Cropped around one cell · peripheral blood film
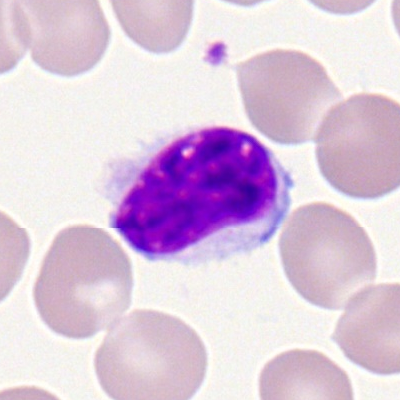Morphology — typical lymphocyte.